Image size 250×250; 40× oil immersion; bone marrow smear:
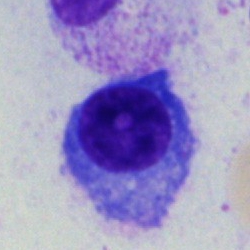 A plasmacyte.